Bone marrow smear — 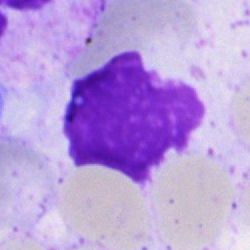

Cell: artifact.